MGG-stained; bone marrow aspirate smear; 250×250 px — 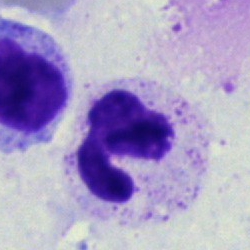 Q: What type of cell is this?
A: A neutrophil (segmented).